Bone marrow smear.
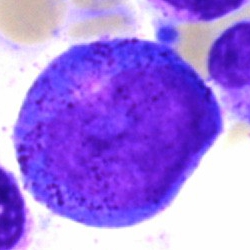Impression — promyelocyte.